Bone marrow smear; cropped around one cell.
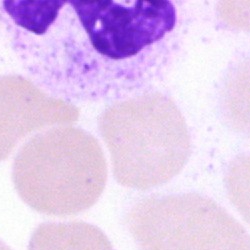

Morphology — unidentifiable cell.